Bone marrow smear: 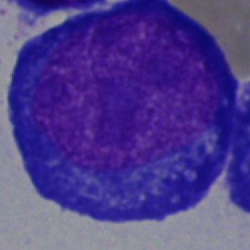A pronormoblast.